Bone marrow smear: 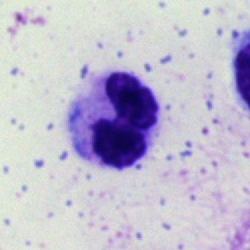

Classification — polymorphonuclear neutrophil.